250×250 px · bone marrow aspirate smear.
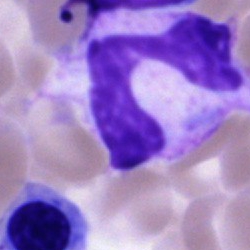Q: What is the morphological classification of this cell?
A: A stab cell.